Bone marrow aspirate smear. May-Grünwald-Giemsa stain
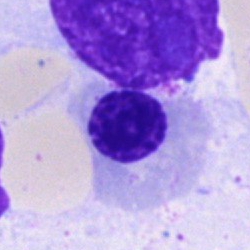 Morphology → nucleated red cell.